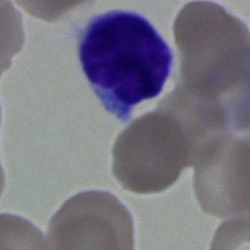 This is a lymphocyte.